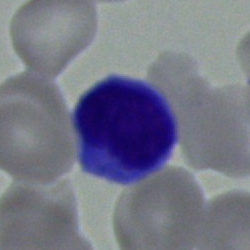 Specimen: bone marrow aspirate smear.
Classification: lymphocyte.
Lineage: lymphoid.